Bone marrow smear.
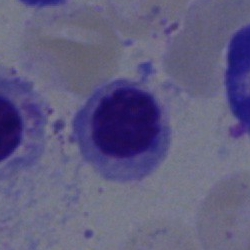
Specimen: bone marrow aspirate smear.
Cell: nucleated red cell.
Lineage: erythroid.